Romanowsky-stained; peripheral blood smear.
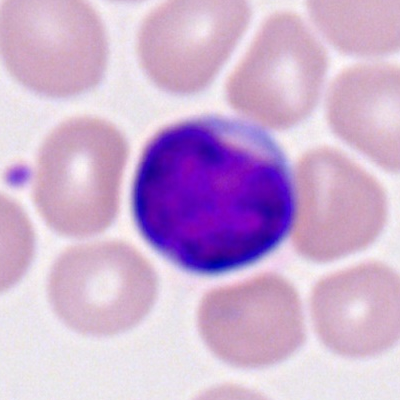Showing a myeloid blast.